Bone marrow aspirate smear; May-Grünwald-Giemsa stain
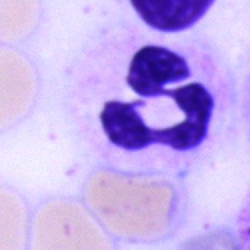Cell — neutrophil (segmented).